Field centered on one cell. 40× oil immersion. Bone marrow aspirate smear: 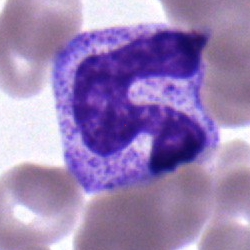 Cell at the center identified as a segmented neutrophil.